Bone marrow smear
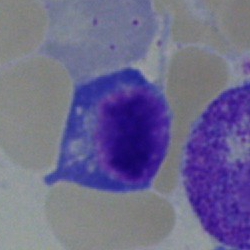 Morphology → plasmacyte.